Bone marrow smear; image size 250×250
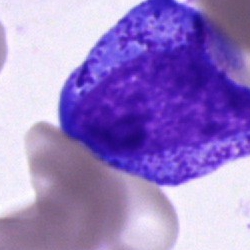Progranulocyte.